Cropped around one cell. Bone marrow aspirate smear. May-Grünwald-Giemsa stain — 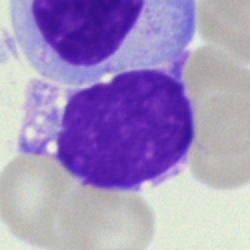 This is an unidentifiable cell.